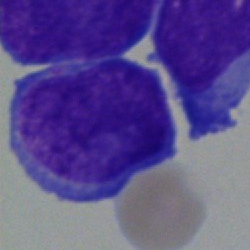
Specimen: bone marrow smear.
Morphological class: blast.